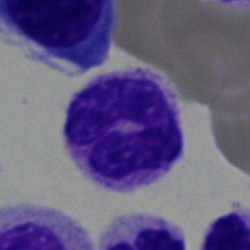 Q: Identify the cell.
A: A band neutrophil.